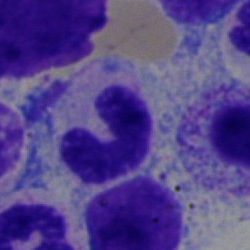Bone marrow aspirate smear, cell at the center — band-form neutrophil.